Bone marrow smear — 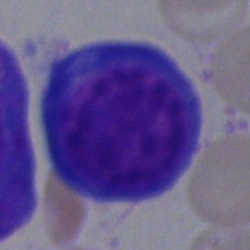Pronormoblast.